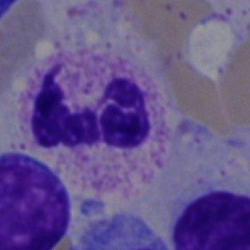Q: What type of cell is this?
A: A segmented neutrophil.